Bone marrow aspirate smear.
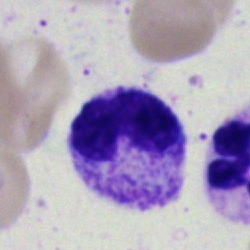 Band neutrophil.